Bone marrow aspirate smear — 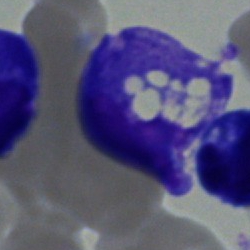 Q: Which cell type is shown here?
A: It is a blast.